Bone marrow aspirate smear:
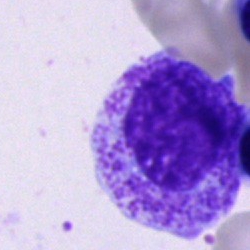Impression — progranulocyte.